Field centered on one cell. Bone marrow smear.
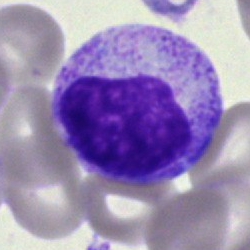

Myelocyte.